Bone marrow smear · single-cell crop — 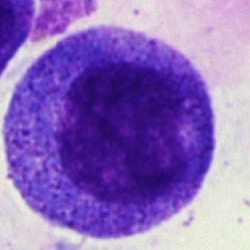
Morphology consistent with a progranulocyte.